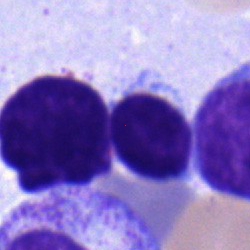Q: Which cell type is shown here?
A: A lymphocyte.